Bone marrow smear
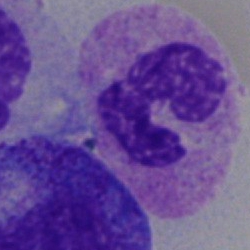 Morphology consistent with a segmented neutrophil.